Single-cell crop; bone marrow aspirate smear.
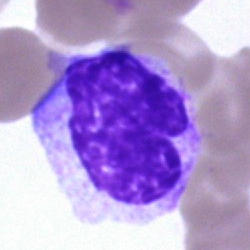 The cell type is monocyte.